Bone marrow smear: 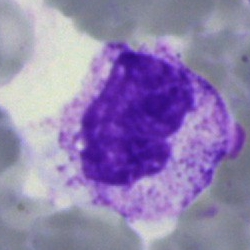

Classification: lymphocyte.